Bone marrow smear:
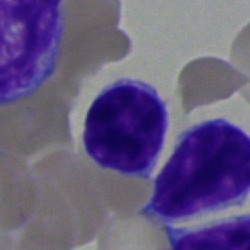

Cell at the center identified as a lymphocyte.